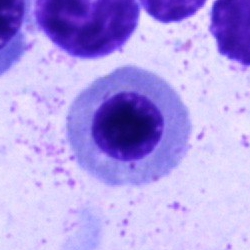
Q: Which cell type is shown here?
A: It is a nucleated red cell.